MGG-stained · 40× objective, oil immersion · bone marrow aspirate smear
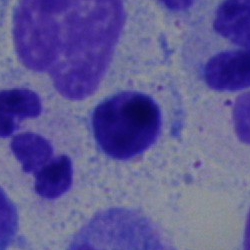Classification — lymphocyte.